Bone marrow smear. Brightfield, 40× oil-immersion objective — 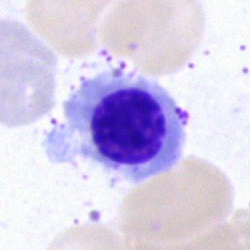 Showing a nucleated red blood cell.